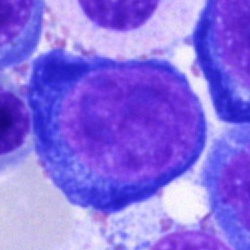
A pronormoblast.